Bone marrow smear — 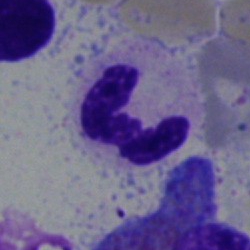

Specimen: bone marrow aspirate smear.
Cell: segmented neutrophil.